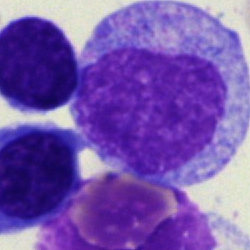 Morphological class — promyelocyte.